Image size 250×250; bone marrow smear.
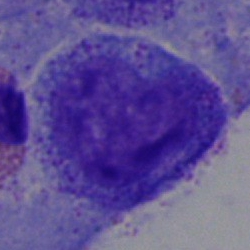

Morphological class = progranulocyte.